40× oil immersion · 250×250 px · bone marrow aspirate smear: 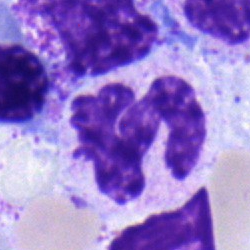
Q: Which cell type is shown here?
A: A neutrophil (segmented).